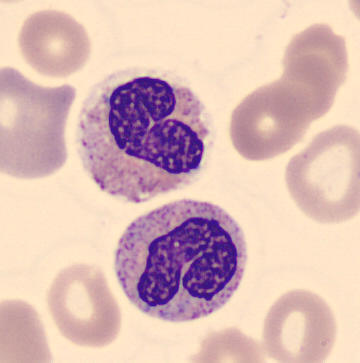

Neutrophil (band). Acquisition: Peripheral blood film · MGG-stained.